MGG-stained · bone marrow aspirate smear
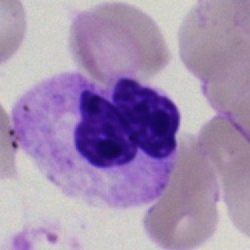 Showing a polymorphonuclear neutrophil.